Image size 250×250. Bone marrow aspirate smear — 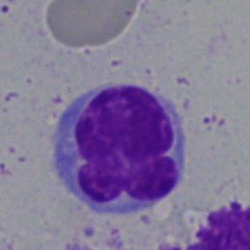
Morphology — lymphocyte.